Bone marrow smear
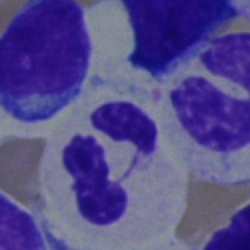 {"cell_type": "polymorphonuclear neutrophil", "lineage": "myeloid"}